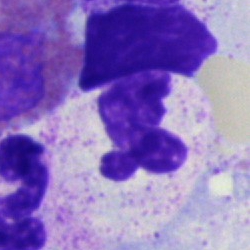Specimen: bone marrow smear.
Cell: neutrophil (segmented).